Bone marrow aspirate smear — 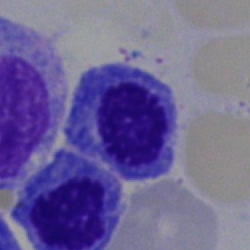

Q: What is the morphological classification of this cell?
A: This is a nucleated red cell.